MGG-stained. Cropped around one cell. Bone marrow aspirate smear:
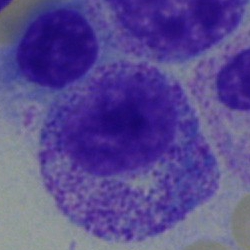 The cell shown is a myelocyte.